Bone marrow aspirate smear · brightfield, 40× oil-immersion objective: 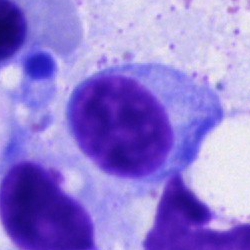
The cell is plasmacyte.